Brightfield microscopy, 40× oil immersion. Cropped around one cell. Bone marrow aspirate smear
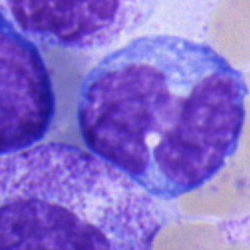

Impression — monocyte.